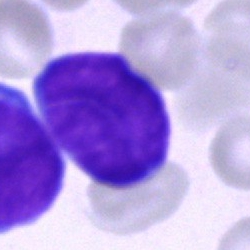 A blast.